Bone marrow aspirate smear:
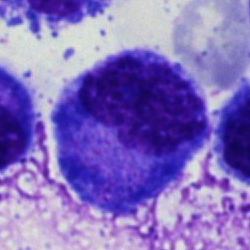
This is a progranulocyte.